Bone marrow smear — 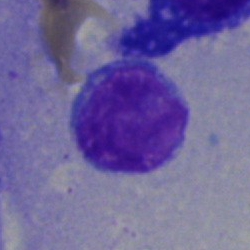 The morphological class is lymphocyte.